Single-cell crop; peripheral blood film; imaged on a CellaVision DM96 analyser:
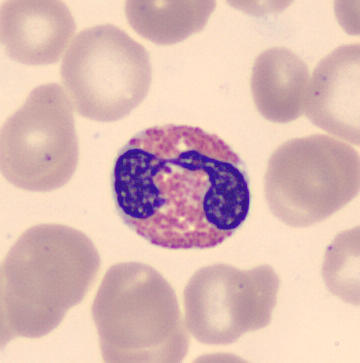This is an eosinophil.